Bone marrow smear
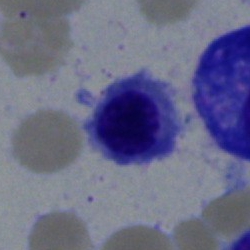 Morphology → nucleated red blood cell.